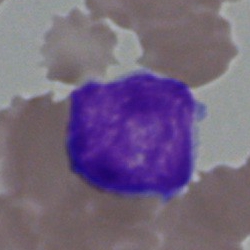
Impression — lymphocyte.